Brightfield microscopy, 40× oil immersion · bone marrow smear
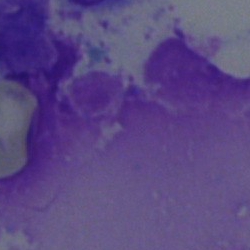
Cell at the center identified as an artefact.